Bone marrow aspirate smear
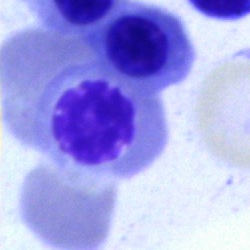
Q: Which cell type is shown here?
A: A nucleated red blood cell.